Peripheral blood film — 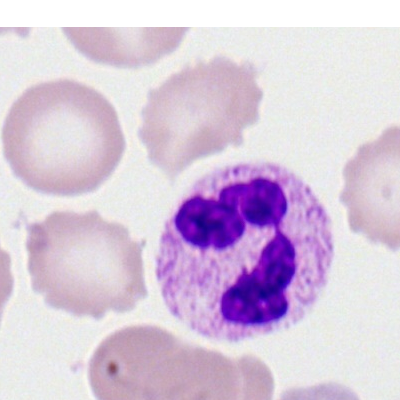Cell — polymorphonuclear neutrophil.